Bone marrow smear; 250 by 250 pixels; cell of interest centered in the field:
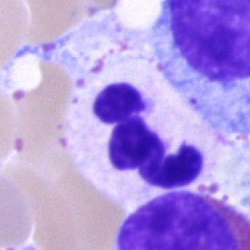 Impression — lymphocyte.